Bone marrow smear.
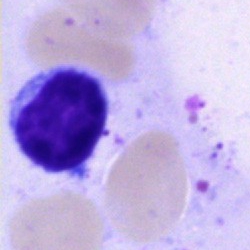 Q: What cell is this?
A: It is a lymphocyte.